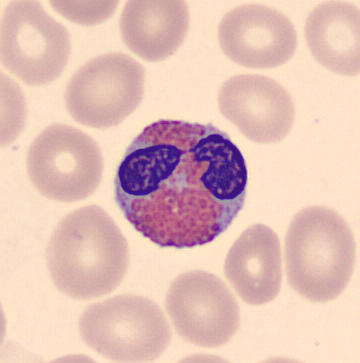Eosinophilic granulocyte.
Preparation: Peripheral blood film.